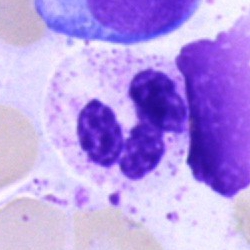 Morphology — neutrophil (segmented).